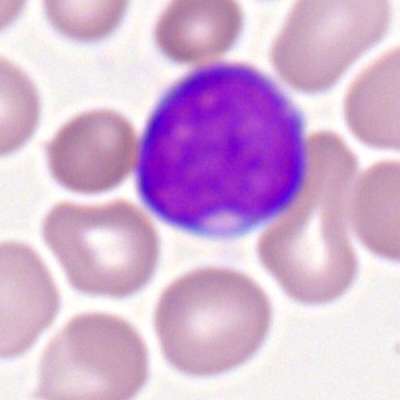

Showing a myeloblast.